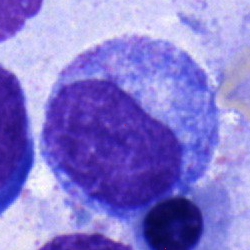
Morphological class = progranulocyte.